Bone marrow aspirate smear — 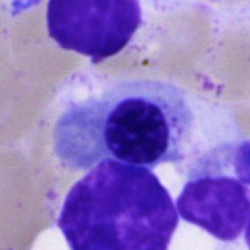 Classification — nucleated red blood cell.